Bone marrow smear; brightfield, 40× oil-immersion objective; 250 by 250 pixels.
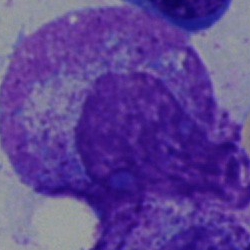 The cell shown is a progranulocyte.